Field centered on one cell. 250×250 px. Bone marrow smear: 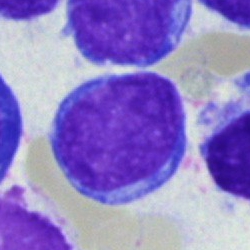
Morphology consistent with a blast.